Bone marrow aspirate smear.
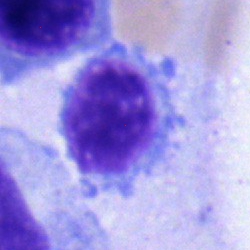Q: What cell is this?
A: This is a nucleated red blood cell.